Bone marrow smear:
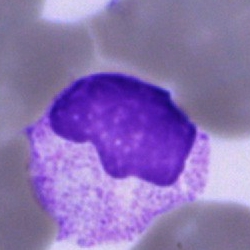Cell type: unidentifiable cell.